Bone marrow smear — 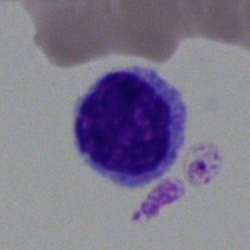This is a lymphocyte.